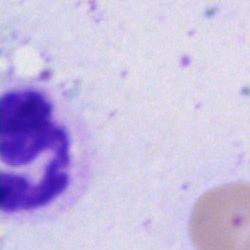 Cell type = neutrophil (segmented).